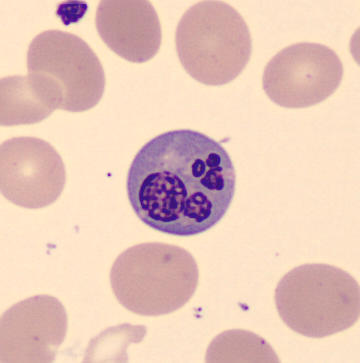 Nucleated red blood cell.